Bone marrow smear. May-Grünwald-Giemsa/Pappenheim stain.
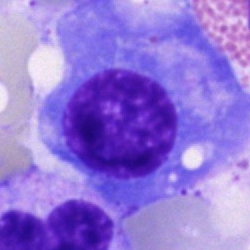Specimen: bone marrow aspirate smear.
Classification: plasmacyte.
Lineage: lymphoid.